40× objective, oil immersion; Pappenheim-stained; bone marrow aspirate smear: 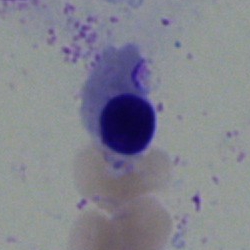

Q: What type of cell is this?
A: An erythroblast.